Bone marrow smear:
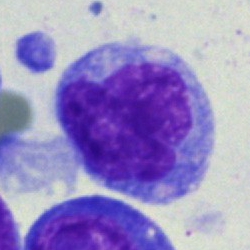Q: What is the morphological classification of this cell?
A: This is a monocyte.